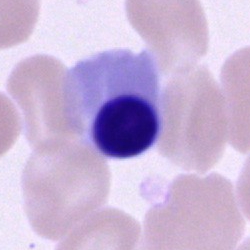Showing a normoblast.